Bone marrow aspirate smear.
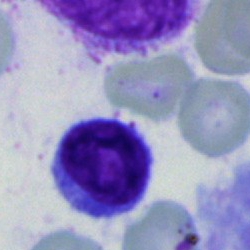
This is a lymphocyte.